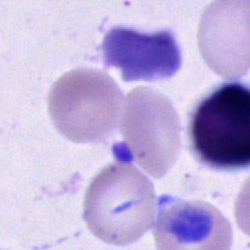
The cell type is unidentifiable cell.